Peripheral blood film
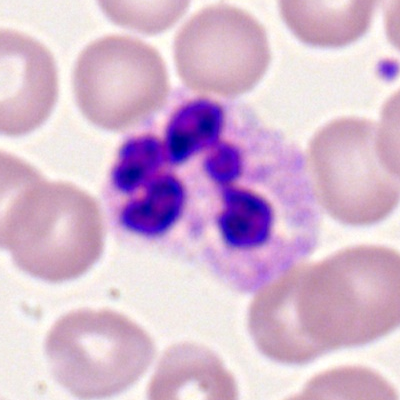 The classification is neutrophil (segmented).